250×250 · bone marrow smear.
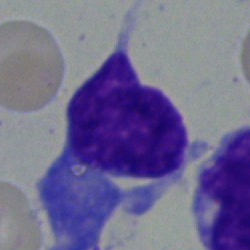{"cell_type": "blast"}